Bone marrow smear; cell of interest centered in the field — 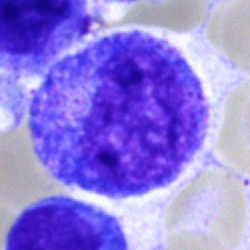 Specimen: bone marrow smear.
Classification: promyelocyte.